Bone marrow aspirate smear:
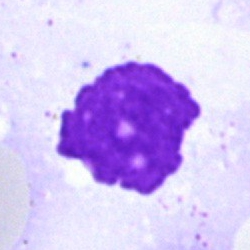

An artefact.